400×400; peripheral blood film:
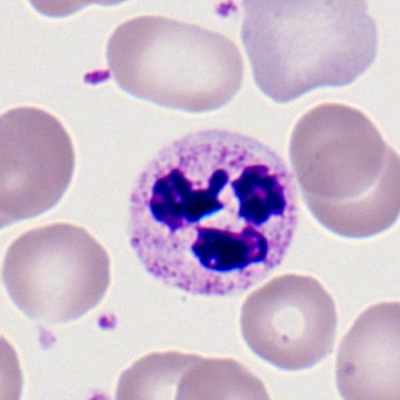Morphology consistent with a neutrophil (segmented).